40× oil immersion. Bone marrow smear:
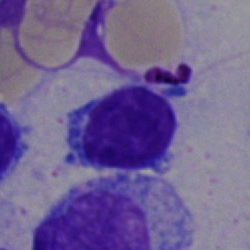
Q: Identify the cell.
A: Lymphocyte.